Peripheral blood smear
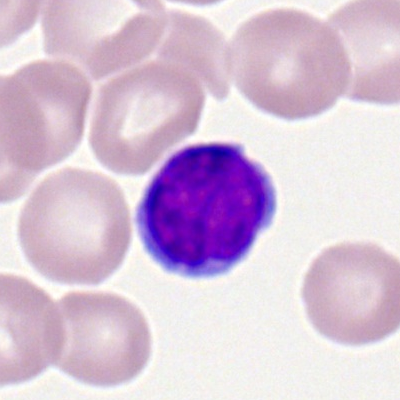 Cell at the center identified as a typical lymphocyte.